Bone marrow aspirate smear.
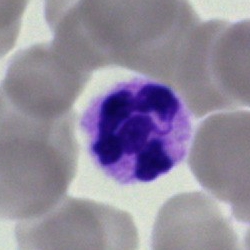 Impression → neutrophil (segmented).